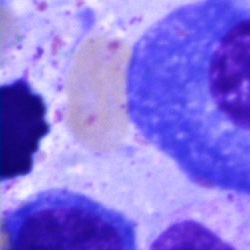Morphological class: plasma cell.